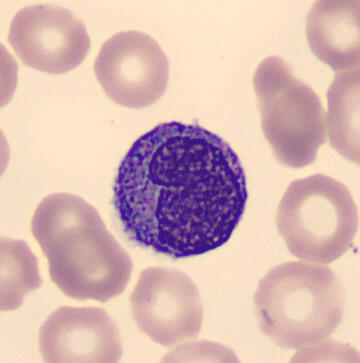 Identified as a monocyte.

Preparation: Peripheral blood film.